Brightfield, 40× oil-immersion objective; bone marrow aspirate smear:
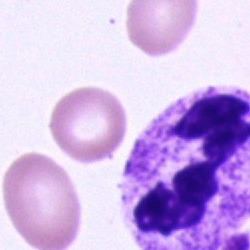

Specimen: bone marrow smear.
Cell: segmented neutrophil.
Lineage: myeloid.